Bone marrow aspirate smear:
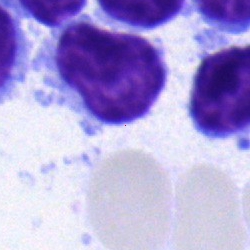

Q: What type of cell is this?
A: Lymphocyte.